Bone marrow smear.
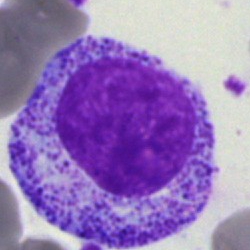

Myelocyte.